Bone marrow smear. 40× objective, oil immersion — 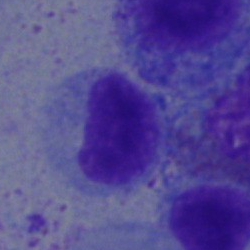

The cell shown is a lymphocyte.